Cell of interest centered in the field; image size 250×250; bone marrow aspirate smear
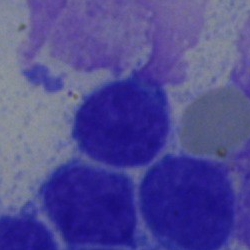
Lymphocyte.